Brightfield, 40× oil-immersion objective · bone marrow aspirate smear · 250×250 — 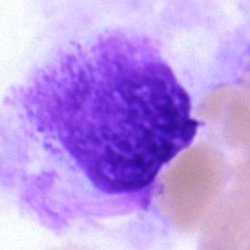

Artefact.